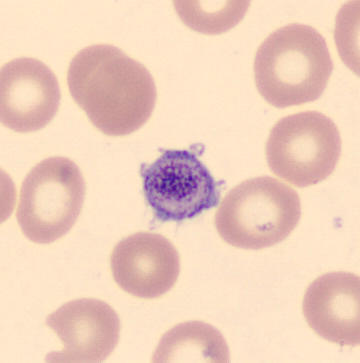 The cell type is platelet.